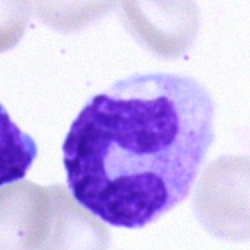 {"cell_type": "neutrophil (band)", "lineage": "myeloid"}